Bone marrow smear: 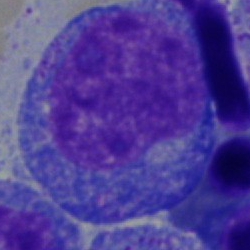Impression — promyelocyte.